Bone marrow aspirate smear
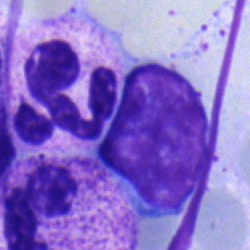 Morphological class — lymphocyte.